40× objective, oil immersion · 250×250 · bone marrow smear: 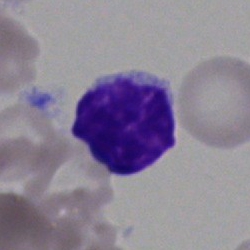

Showing a lymphocyte.